100× oil immersion. Peripheral blood smear. 400×400 — 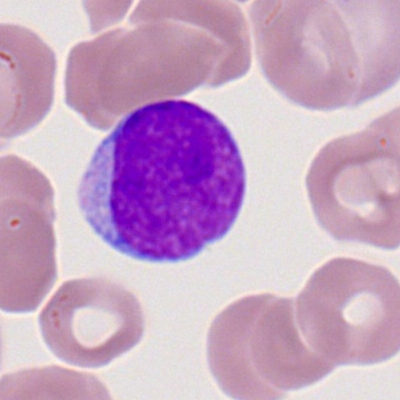Classification: myeloblast.